Cell of interest centered in the field. Bone marrow aspirate smear
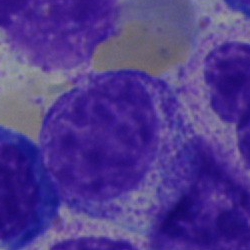

Cell = myelocyte.